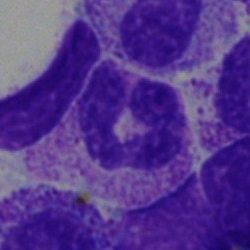
Bone marrow aspirate smear, cell at the center — polymorphonuclear neutrophil.